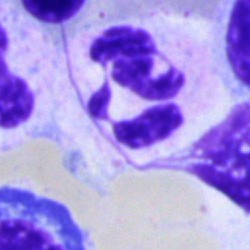 Bone marrow smear showing a segmented neutrophil.